Bone marrow aspirate smear. Brightfield microscopy, 40× oil immersion
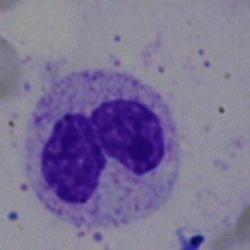
Q: Identify the cell.
A: Neutrophil (segmented).